Bone marrow aspirate smear. 250×250 px. Brightfield microscopy, 40× oil immersion: 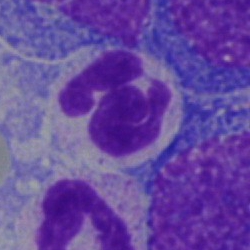 Polymorphonuclear neutrophil.